Field centered on one cell; bone marrow aspirate smear — 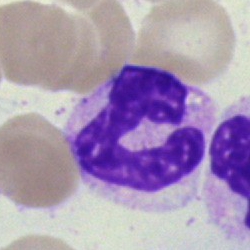Morphological class: segmented neutrophil.